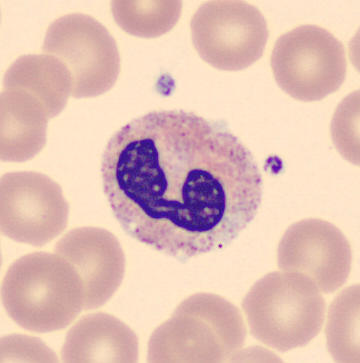

Classification = neutrophil (segmented). May-Grünwald-Giemsa-stained. Peripheral blood smear.